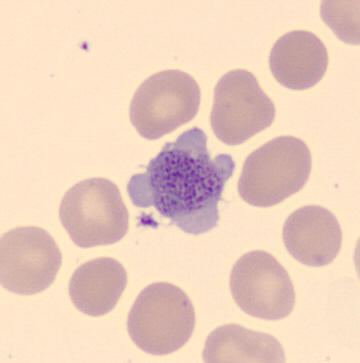
Morphological class = platelet (thrombocyte).
Image: Peripheral blood film.